Bone marrow aspirate smear; brightfield, 40× oil-immersion objective; 250×250:
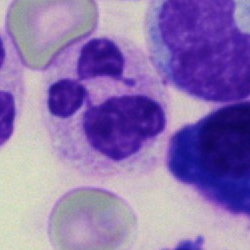

Q: What is the morphological classification of this cell?
A: This is a polymorphonuclear neutrophil.